Bone marrow smear; May-Grünwald-Giemsa stain.
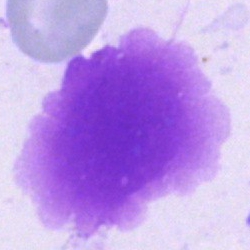
Specimen: bone marrow aspirate smear.
Morphological class: artifact.